Field centered on one cell · brightfield microscopy, 40× oil immersion · bone marrow smear
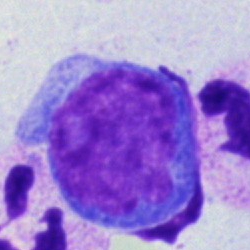

Specimen: bone marrow aspirate smear.
Morphological class: blast.